Peripheral blood film: 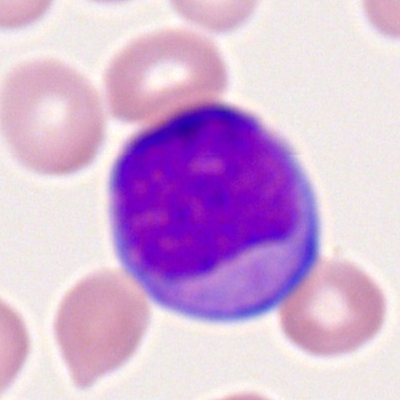
The classification is myeloid blast.